40× objective, oil immersion; bone marrow smear
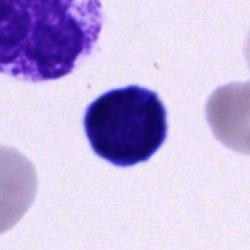
Unidentifiable cell.